Cell of interest centered in the field. Bone marrow smear — 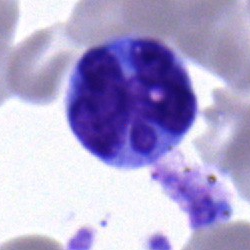
Cell = monocyte.